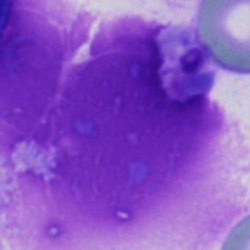Impression — artefact.